Bone marrow smear; cropped around one cell; brightfield, 40× oil-immersion objective — 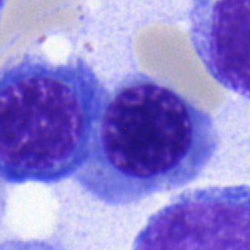This is a nucleated red blood cell.